Brightfield, 40× oil-immersion objective · bone marrow smear
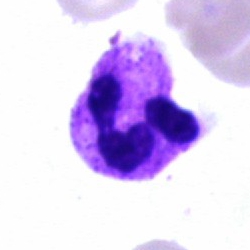Q: What is the morphological classification of this cell?
A: It is a segmented neutrophil.